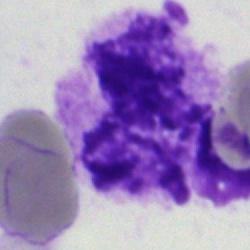 Cell type: artifact.